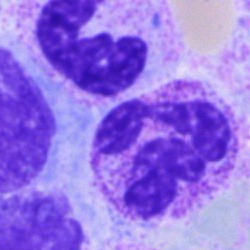Specimen: bone marrow aspirate smear.
Morphological class: segmented neutrophil.
Lineage: myeloid.